Bone marrow smear; field centered on one cell; May-Grünwald-Giemsa stain
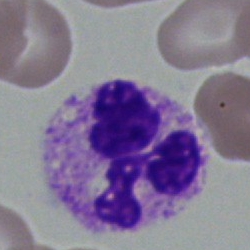
Q: Which cell type is shown here?
A: It is a segmented neutrophil.